40× oil immersion; May-Grünwald-Giemsa stain; bone marrow smear:
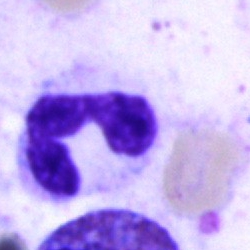 This is a band-form neutrophil.